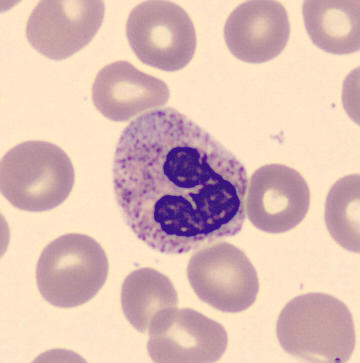Peripheral blood smear. {"cell_type": "neutrophil (segmented)", "lineage": "myeloid"}